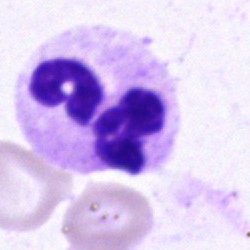

Cell at the center identified as a neutrophil (segmented).